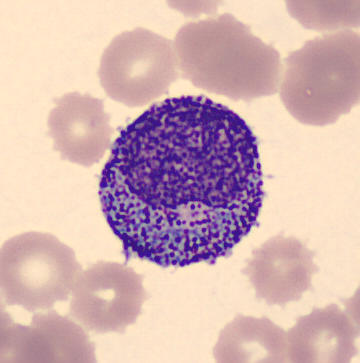
Specimen: peripheral blood film.
Cell type: promyelocyte.
Lineage: myeloid.
CellaVision DM96.